May-Grünwald-Giemsa stain; bone marrow aspirate smear; single-cell crop — 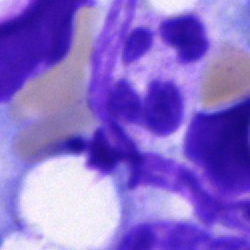
Impression — neutrophil (segmented).